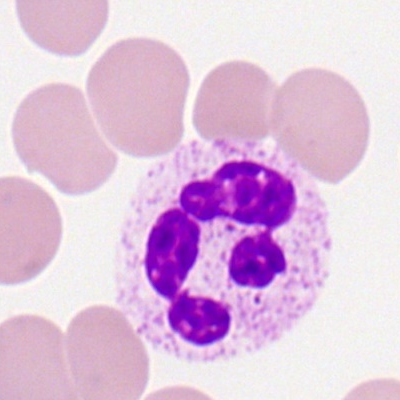 Specimen: peripheral blood smear.
Classification: polymorphonuclear neutrophil.
Lineage: myeloid.